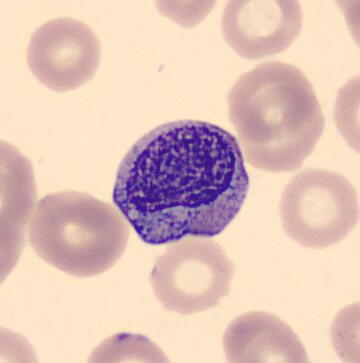 Peripheral blood film.
Q: What is this?
A: Myelocyte.